Bone marrow aspirate smear · 40× oil immersion · image size 250×250
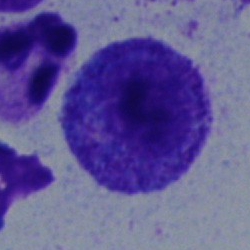 Morphological class: promyelocyte.